Bone marrow smear.
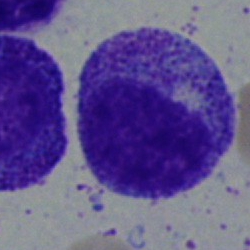
Morphology → myelocyte.